Bone marrow aspirate smear; 250×250 px — 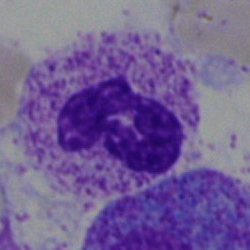This is a neutrophil (segmented).